Bone marrow aspirate smear:
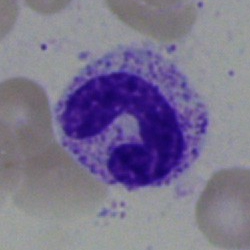 Morphology — neutrophil (band).